May-Grünwald-Giemsa/Pappenheim stain. Bone marrow smear
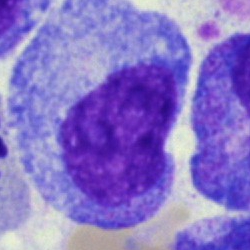Cell type = progranulocyte.